Bone marrow aspirate smear.
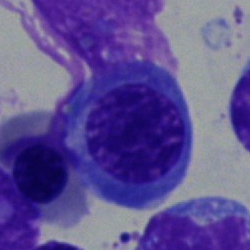

Morphological class = nucleated red cell.